Bone marrow smear — 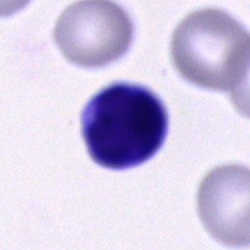Cell: unidentifiable cell.